May-Grünwald-Giemsa/Pappenheim stain. Cell of interest centered in the field. Bone marrow smear — 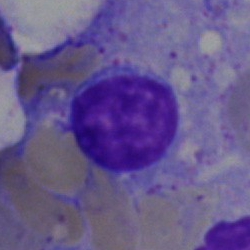 The cell type is lymphocyte.